Bone marrow aspirate smear.
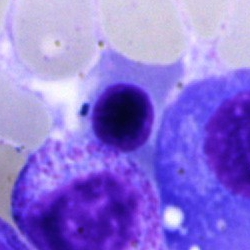The cell is normoblast.